Bone marrow aspirate smear · image size 250×250: 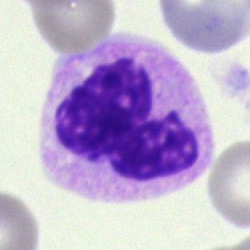{"cell_type": "polymorphonuclear neutrophil"}